Bone marrow aspirate smear: 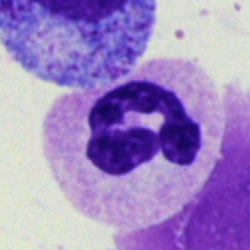

Morphology → polymorphonuclear neutrophil.